Bone marrow smear:
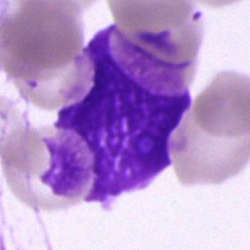An artifact.